Bone marrow aspirate smear. Brightfield microscopy, 40× oil immersion: 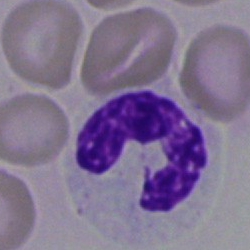Q: Which cell type is shown here?
A: This is a polymorphonuclear neutrophil.